Bone marrow smear: 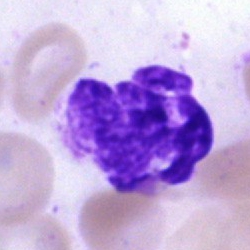 Morphology consistent with an artifact.